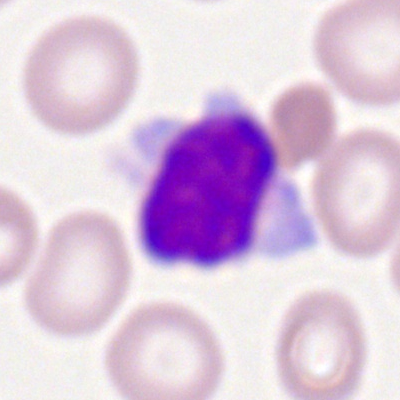 Q: What is shown here?
A: Lymphocyte.